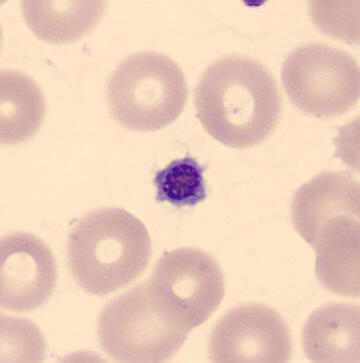 Acquisition: CellaVision DM96 · peripheral blood smear · image size 360×363. Morphology consistent with a platelet.